Bone marrow aspirate smear; single-cell crop; image size 250×250 — 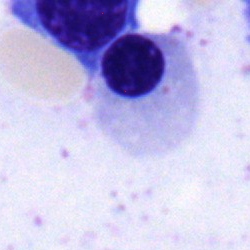 Morphology consistent with a nucleated red blood cell.